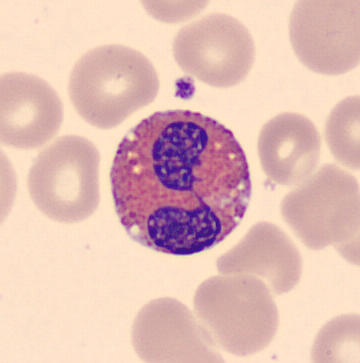Acquisition: Peripheral blood film.

{"cell_type": "eosinophil"}